Pappenheim-stained · image size 250×250 · bone marrow smear:
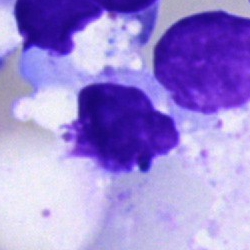The cell type is artifact.